250×250 px. Bone marrow smear.
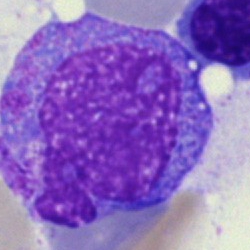

Q: What is shown here?
A: Monocyte.